Bone marrow smear.
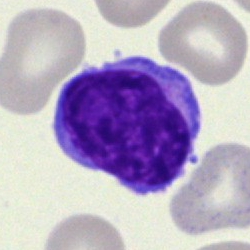 This is a blast.